Bone marrow aspirate smear; Pappenheim-stained; cropped around one cell — 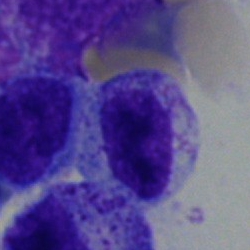
Specimen: bone marrow aspirate smear.
Cell: myelocyte.